Peripheral blood smear. 100× oil immersion, 14.14 px/µm. Romanowsky-stained
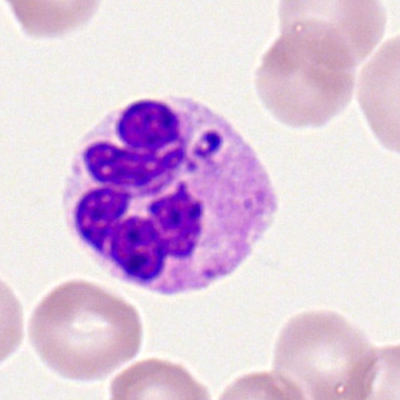 Cell — segmented neutrophil.